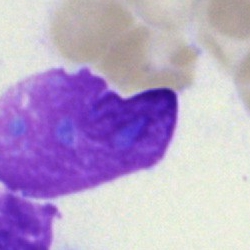Specimen: bone marrow smear.
Morphological class: artefact.